100× oil immersion. Peripheral blood film
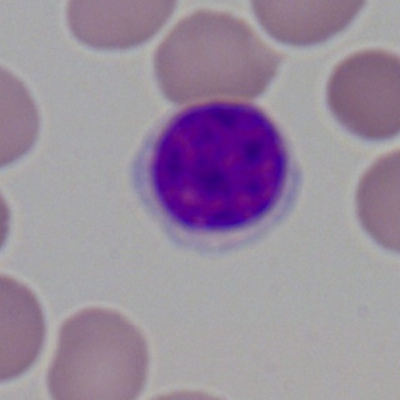Classification — typical lymphocyte.